Bone marrow smear · single-cell crop · May-Grünwald-Giemsa stain.
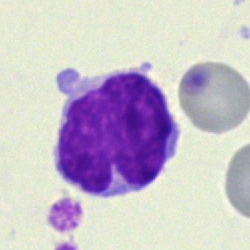
{"cell_type": "lymphocyte", "lineage": "lymphoid"}